Pappenheim-stained; bone marrow aspirate smear:
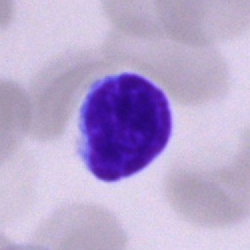 Morphological class = lymphocyte.